250 by 250 pixels; bone marrow smear; single-cell crop.
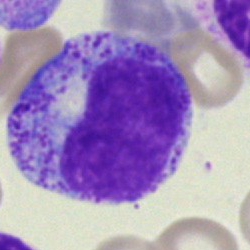 Specimen: bone marrow smear.
Morphological class: progranulocyte.
Lineage: myeloid.